Bone marrow smear · Pappenheim-stained: 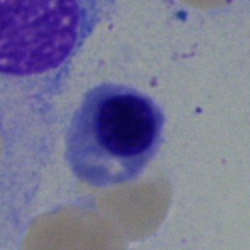

{"cell_type": "erythroblast"}